Bone marrow smear — 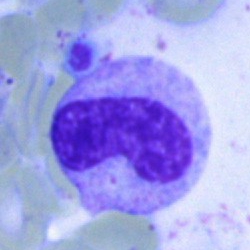
The cell shown is a band neutrophil.